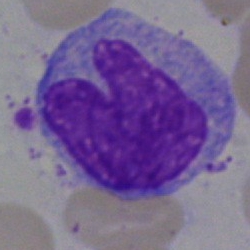Monocyte.